May-Grünwald-Giemsa/Pappenheim stain. Bone marrow aspirate smear
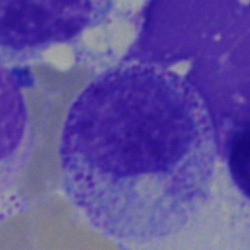The morphological class is myelocyte.